Bone marrow smear:
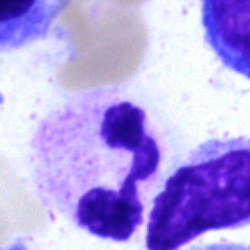

The cell shown is a polymorphonuclear neutrophil.